Bone marrow smear — 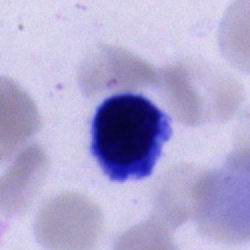
Unidentifiable cell.